Bone marrow smear. MGG-stained: 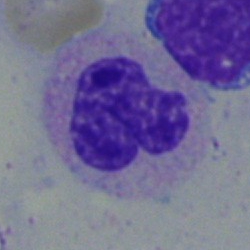 Cell: band-form neutrophil.